Brightfield, 40× oil-immersion objective; cropped around one cell; bone marrow smear — 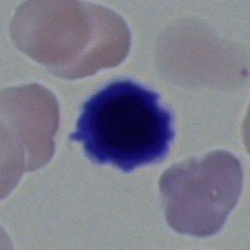 Cell at the center identified as a lymphocyte.